MGG-stained. Bone marrow smear. Image size 250×250: 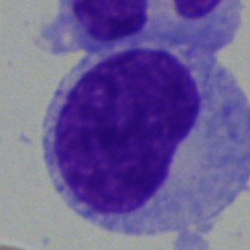

Morphology → monocyte.